Bone marrow smear.
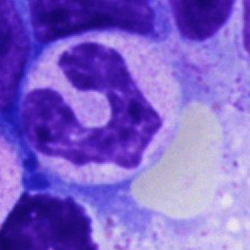Cell type = band neutrophil.